Romanowsky stain. Peripheral blood smear. 100× objective, oil immersion.
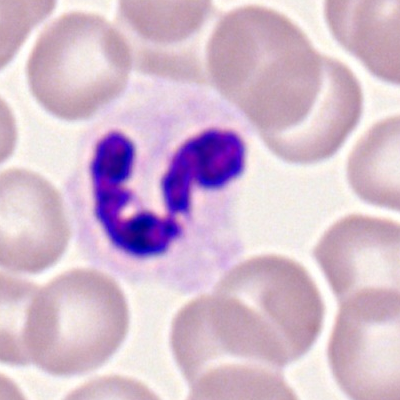
Neutrophil (segmented).